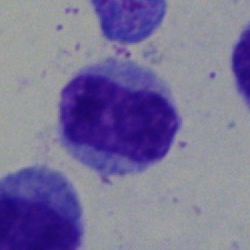Q: What cell is this?
A: A metamyelocyte.